40× objective, oil immersion; bone marrow smear:
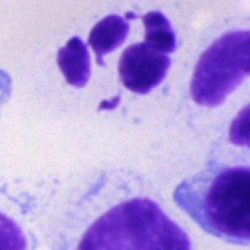Q: What type of cell is this?
A: Polymorphonuclear neutrophil.